Bone marrow aspirate smear. MGG-stained — 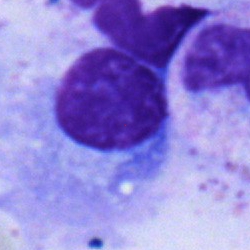
A plasmacyte.